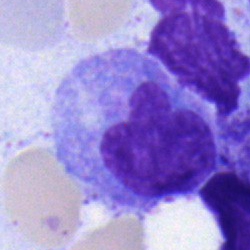The cell shown is a monocyte.